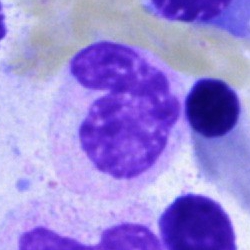Morphological class = metamyelocyte.